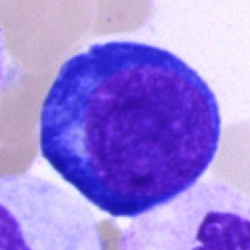
Q: What is shown here?
A: Proerythroblast.